Bone marrow aspirate smear; 250×250 px
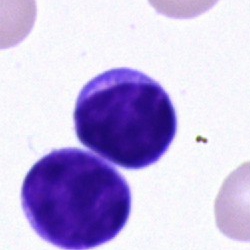The cell shown is a lymphocyte.